Cell of interest centered in the field; bone marrow aspirate smear
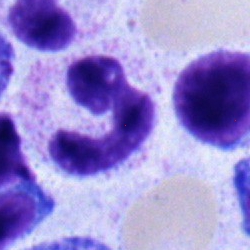

Morphology consistent with a polymorphonuclear neutrophil.